Bone marrow smear. 40× objective, oil immersion: 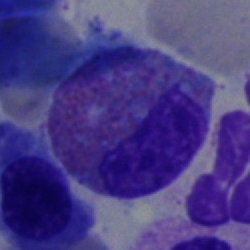 An eosinophil.